Peripheral blood film; 400×400 px.
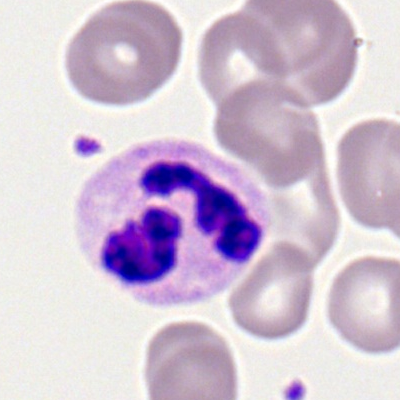

Showing a neutrophil (segmented).